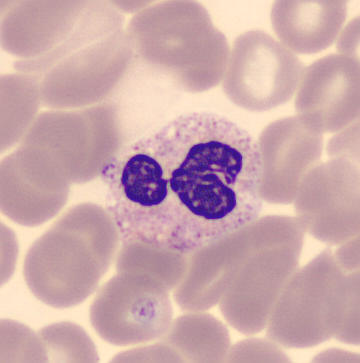 Showing a segmented neutrophil.
Preparation: Peripheral blood smear.